Bone marrow smear. Brightfield, 40× oil-immersion objective:
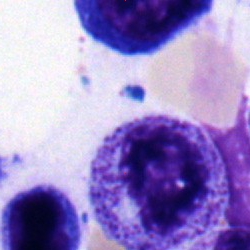

Morphology consistent with a plasma cell.